Bone marrow smear; May-Grünwald-Giemsa/Pappenheim stain; image size 250×250.
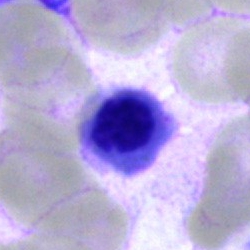Nucleated red cell.